Bone marrow aspirate smear: 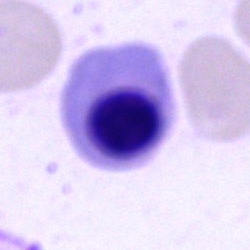 Q: Identify the cell.
A: This is a nucleated red cell.